May-Grünwald-Giemsa/Pappenheim stain; bone marrow smear — 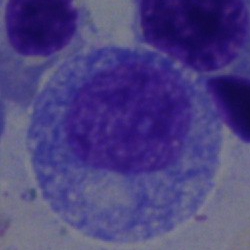

Showing a promyelocyte.